Peripheral blood film — 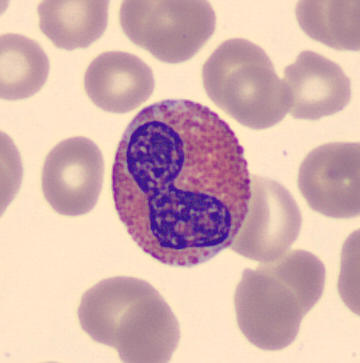 Cell: eosinophilic granulocyte.